Peripheral blood smear:
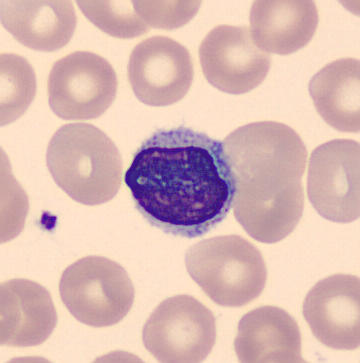 Cell at the center identified as a lymphocyte.